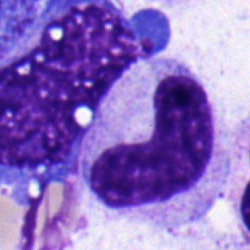
Neutrophil (band).